Bone marrow aspirate smear: 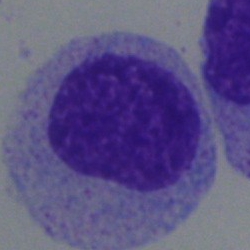
The cell shown is a myelocyte.